Bone marrow aspirate smear · 250×250 px · May-Grünwald-Giemsa/Pappenheim stain:
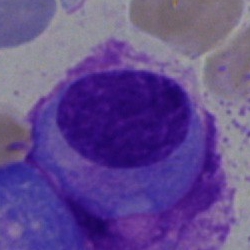Classification = plasmacyte.